Bone marrow smear
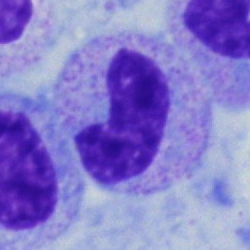 Q: What type of cell is this?
A: This is a band neutrophil.